May-Grünwald-Giemsa stain; cell of interest centered in the field; bone marrow smear — 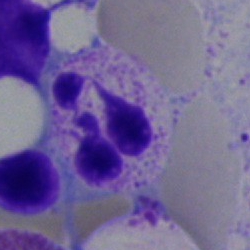{"cell_type": "segmented neutrophil", "lineage": "myeloid"}